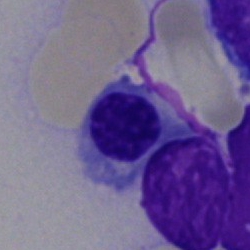

Showing a nucleated red cell.